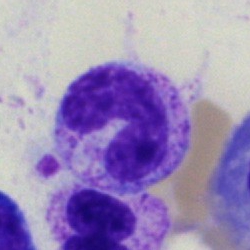
Showing a neutrophil (band).